MGG-stained; bone marrow aspirate smear; 40× oil immersion:
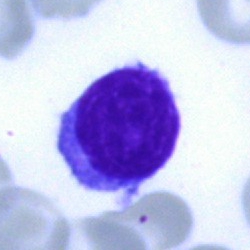Lymphocyte.